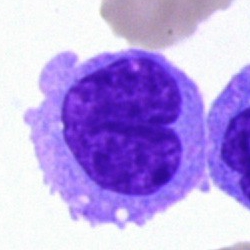Single-cell crop from a bone marrow smear: monocyte.